Bone marrow aspirate smear.
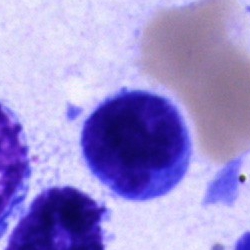Cell at the center identified as a lymphocyte.